May-Grünwald-Giemsa/Pappenheim stain · bone marrow aspirate smear — 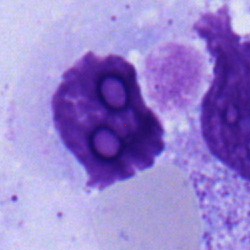
Lymphocyte.